Bone marrow smear. Pappenheim-stained
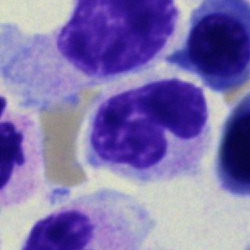
Cell: band neutrophil.